Cropped around one cell · bone marrow aspirate smear.
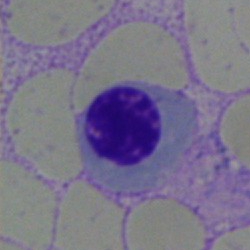
Q: Which cell type is shown here?
A: A nucleated red blood cell.